Bone marrow aspirate smear — 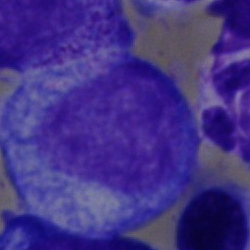 Cell type = promyelocyte.